Bone marrow smear — 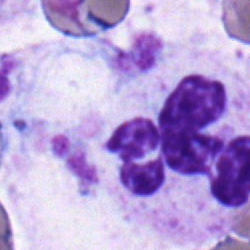Q: What is the morphological classification of this cell?
A: This is a neutrophil (segmented).